Bone marrow smear — 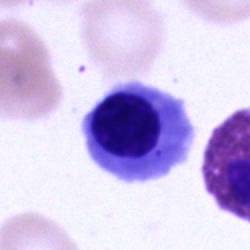

Cell = nucleated red cell.